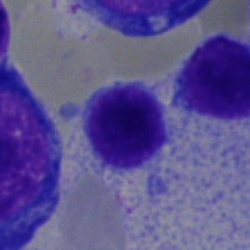 Q: What is shown here?
A: This is a lymphocyte.